Bone marrow aspirate smear.
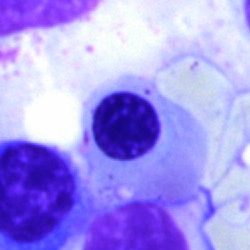 Specimen: bone marrow smear.
Cell type: nucleated red blood cell.